Bone marrow aspirate smear: 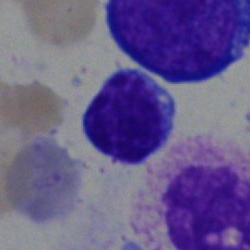
Specimen: bone marrow smear.
Classification: lymphocyte.
Lineage: lymphoid.